Pappenheim-stained · single-cell crop · bone marrow aspirate smear.
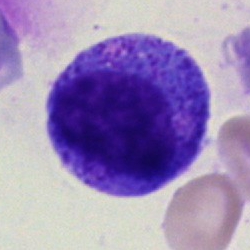

Progranulocyte.